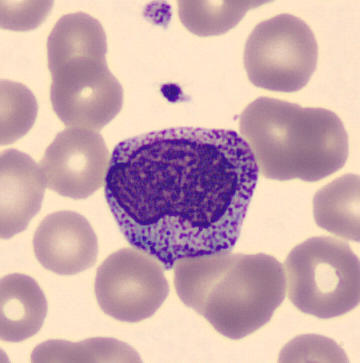Q: Identify the cell.
A: It is a myelocyte.